Bone marrow smear; 40× objective, oil immersion: 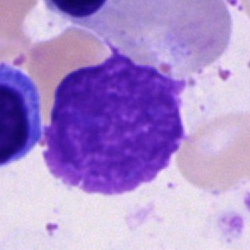

The cell is artifact.